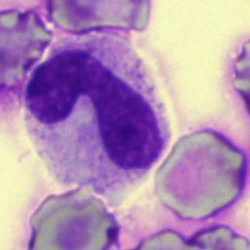 Showing a band-form neutrophil.